Bone marrow smear — 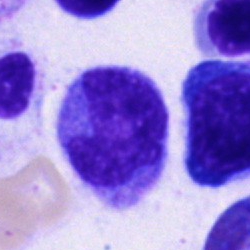 Cell type — monocyte.